Bone marrow smear. Field centered on one cell:
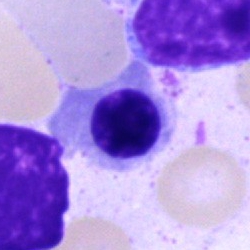{"cell_type": "nucleated red blood cell"}